Bone marrow aspirate smear — 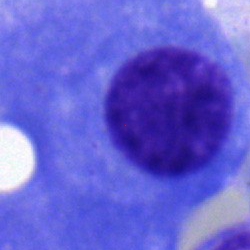Morphology consistent with a plasmacyte.